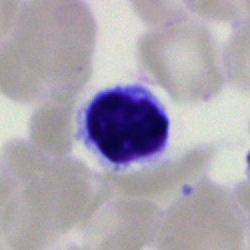 Morphology → lymphocyte.